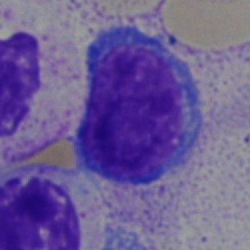

Showing a lymphocyte.